40× oil immersion; bone marrow aspirate smear:
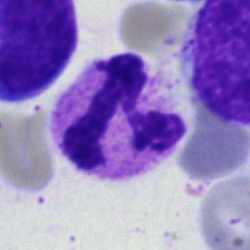 Morphology — segmented neutrophil.